Bone marrow smear — 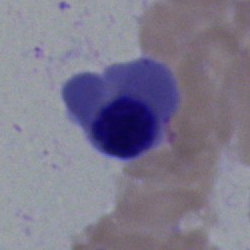
The classification is nucleated red cell.